Bone marrow smear:
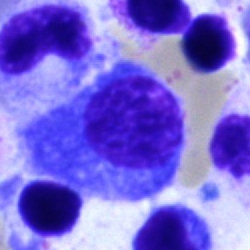Morphology consistent with a plasma cell.